Bone marrow aspirate smear:
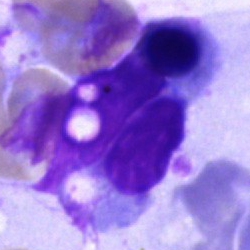Q: What is shown here?
A: An artifact.